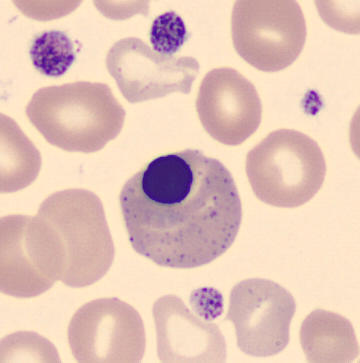

The cell shown is a normoblast.
Acquisition: Peripheral blood film.